250×250 px · bone marrow smear
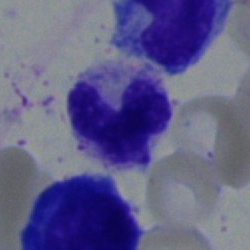 Cell at the center identified as a segmented neutrophil.